MGG-stained. Bone marrow aspirate smear:
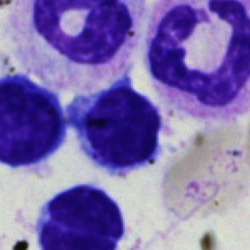 A lymphocyte.